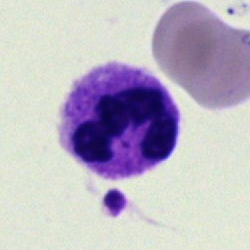
Bone marrow aspirate smear, cell at the center — neutrophil (segmented).